Bone marrow smear:
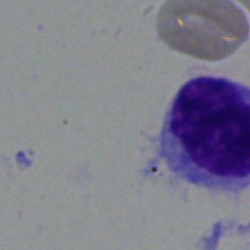
The cell shown is a lymphocyte.